Bone marrow aspirate smear.
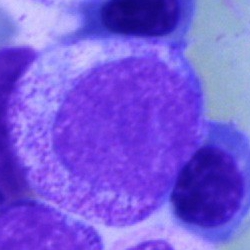
Morphology consistent with a progranulocyte.